Bone marrow aspirate smear; brightfield microscopy, 40× oil immersion.
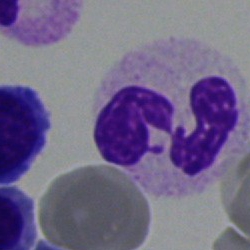Specimen: bone marrow smear.
Classification: segmented neutrophil.
Lineage: myeloid.